250×250 px; MGG-stained; bone marrow smear:
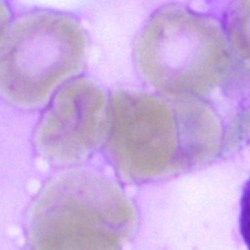

Morphological class = artifact.